Bone marrow aspirate smear
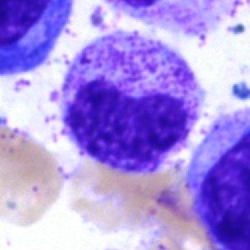
{"cell_type": "metamyelocyte"}